Bone marrow aspirate smear.
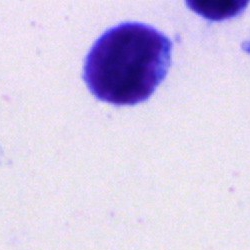

Morphology consistent with a lymphocyte.